Single-cell crop; bone marrow aspirate smear: 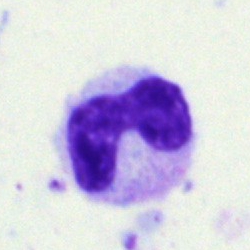{"cell_type": "band-form neutrophil"}